Bone marrow smear
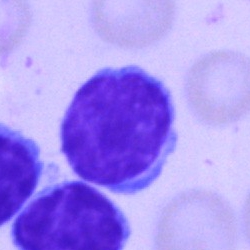
Q: What cell is this?
A: Lymphocyte.